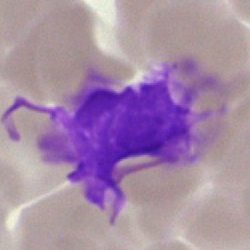
Specimen: bone marrow aspirate smear.
Cell type: artefact.